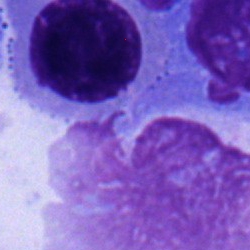

Erythroblast.